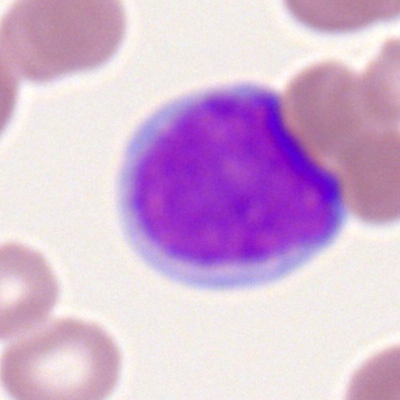
Classification = myeloid blast.